Bone marrow aspirate smear · 250×250
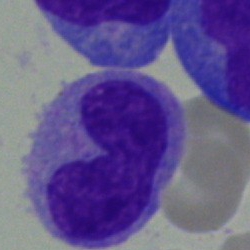 Morphological class: monocyte.